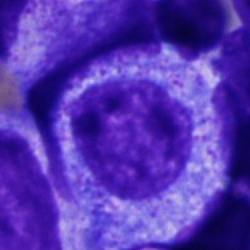Cell at the center identified as a progranulocyte.